Bone marrow aspirate smear; Pappenheim-stained; cell of interest centered in the field — 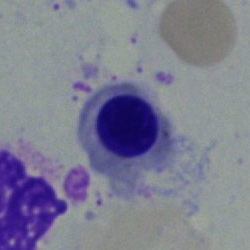

Cell type — nucleated red cell.